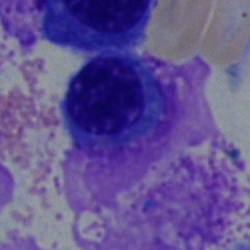
Morphological class = erythroblast.